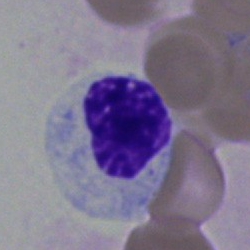
{"cell_type": "myelocyte"}